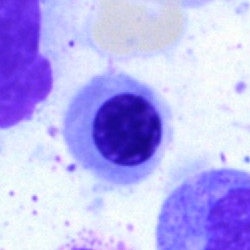

The classification is nucleated red cell.